Bone marrow smear. Cropped around one cell — 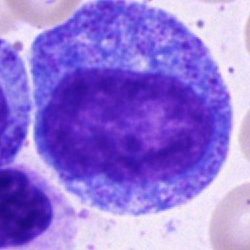
Q: What is shown here?
A: This is a progranulocyte.